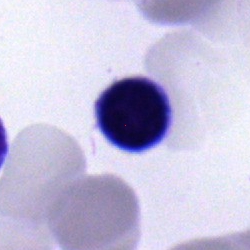 Classification: erythroblast.